Bone marrow aspirate smear. Pappenheim-stained — 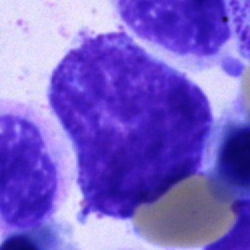
Specimen: bone marrow smear.
Cell: promyelocyte.
Lineage: myeloid.